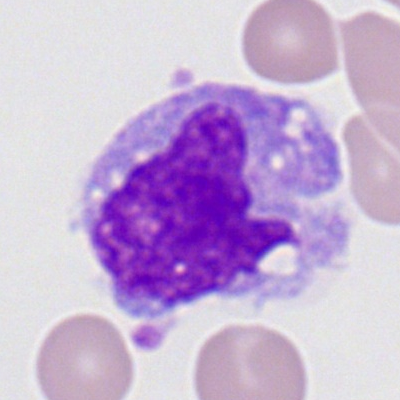 Specimen: peripheral blood smear.
Morphological class: monocyte.
Lineage: myeloid.